250×250 px · bone marrow smear · single-cell crop — 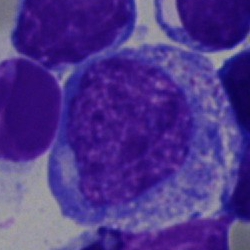

Q: Identify the cell.
A: This is a progranulocyte.